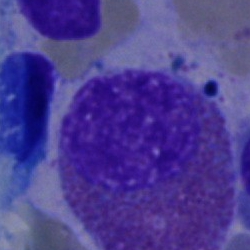 Cell: eosinophilic granulocyte.